Bone marrow aspirate smear:
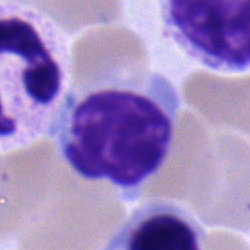

Morphology — lymphocyte.